May-Grünwald-Giemsa/Pappenheim stain; cell of interest centered in the field; bone marrow smear: 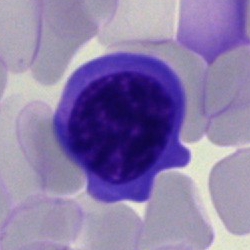Q: What is shown here?
A: A nucleated red cell.